Pappenheim-stained · bone marrow aspirate smear:
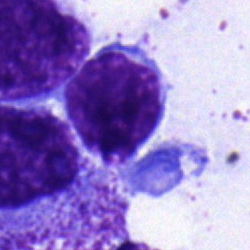
Q: What cell is this?
A: Lymphocyte.